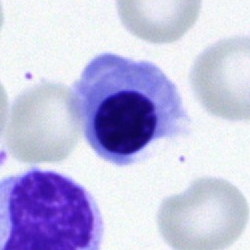 {"cell_type": "nucleated red blood cell"}